Bone marrow smear.
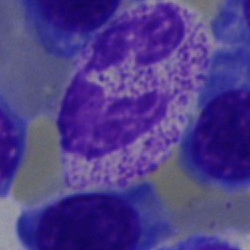Q: What is shown here?
A: Polymorphonuclear neutrophil.